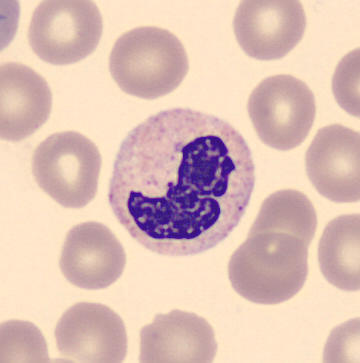
Acquisition: CellaVision DM96 digital cell image. Peripheral blood film.

Q: What type of cell is this?
A: This is a neutrophil (band).